250×250. Cropped around one cell. Bone marrow aspirate smear.
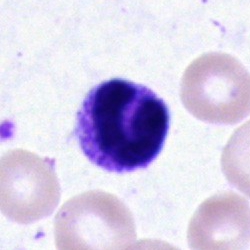

Segmented neutrophil.